Bone marrow smear:
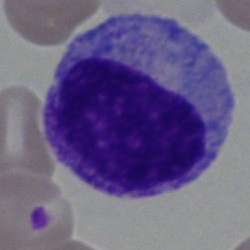Impression — progranulocyte.